Image size 400×400. Peripheral blood film. Romanowsky-type stain
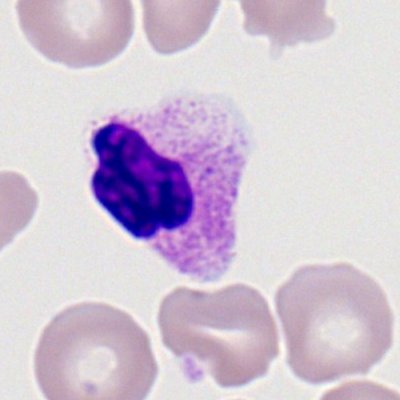

Classification — neutrophil (segmented).